Bone marrow aspirate smear — 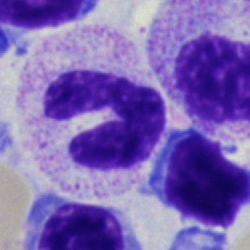Q: What type of cell is this?
A: Band neutrophil.